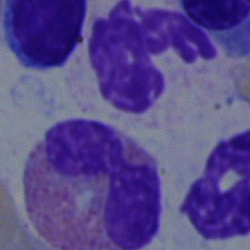
Specimen: bone marrow smear.
Cell type: myelocyte.
Lineage: myeloid.